Bone marrow aspirate smear.
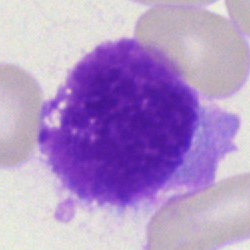

Q: What is shown here?
A: An artefact.